Bone marrow aspirate smear
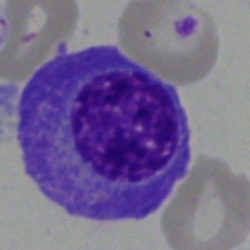

The classification is plasmacyte.